Bone marrow aspirate smear.
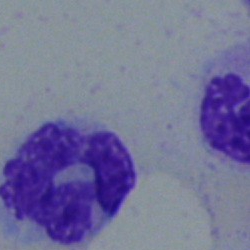Cell at the center identified as a monocyte.